Bone marrow smear · brightfield, 40× oil-immersion objective · cropped around one cell
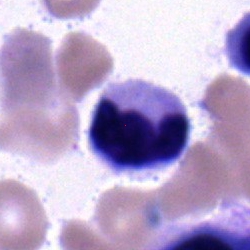

Showing a neutrophil (segmented).